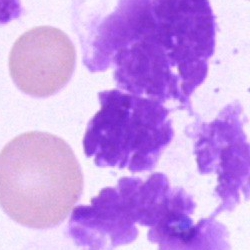
This is an artifact.